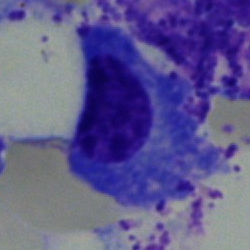Specimen: bone marrow aspirate smear.
Morphological class: plasma cell.